Bone marrow aspirate smear: 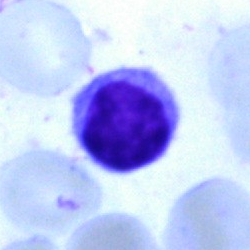
Classification — lymphocyte.